Bone marrow aspirate smear; 40× objective, oil immersion; field centered on one cell: 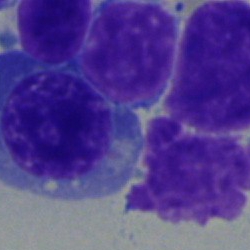Showing a nucleated red blood cell.